Bone marrow aspirate smear.
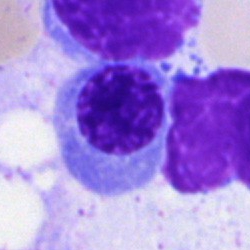Q: What cell is this?
A: A normoblast.